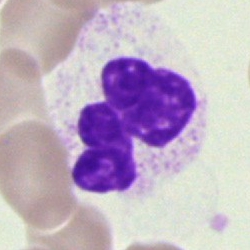 Polymorphonuclear neutrophil.